Peripheral blood smear · single-cell crop: 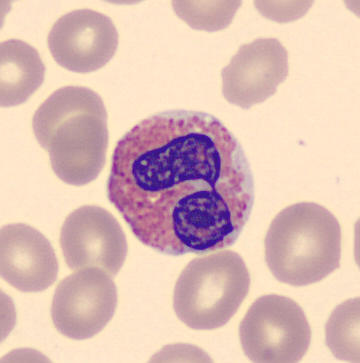

Identified as an eosinophil.